Peripheral blood smear. Field centered on one cell:
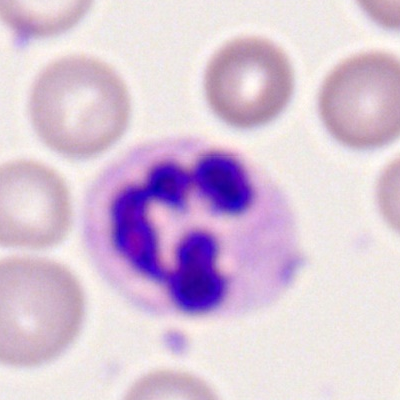
Morphology consistent with a segmented neutrophil.